Bone marrow aspirate smear.
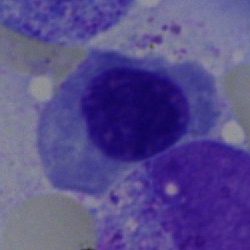Morphological class: normoblast.